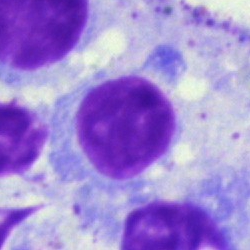 Morphology → artefact.